Bone marrow aspirate smear — 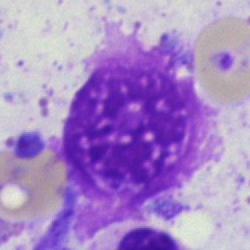

Specimen: bone marrow aspirate smear.
Cell: artifact.